Bone marrow aspirate smear · 40× objective, oil immersion — 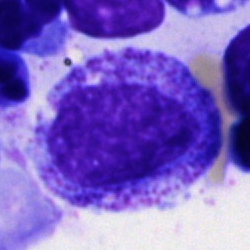Classification: promyelocyte.